Bone marrow smear:
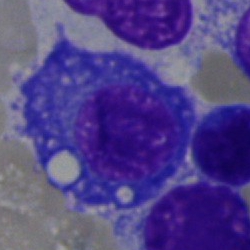

Showing a plasmacyte.